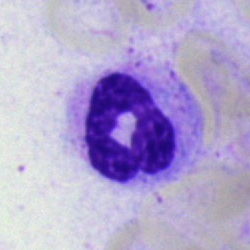Classification: polymorphonuclear neutrophil.